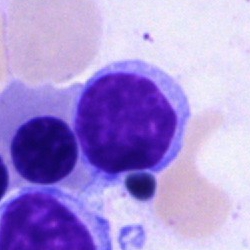

Morphology consistent with a lymphocyte.